Peripheral blood film. CellaVision DM96
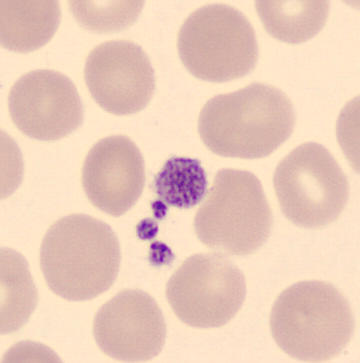 Showing a platelet.